Bone marrow smear
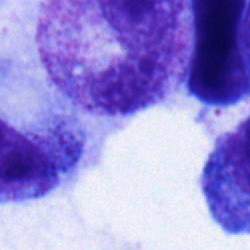Cell type: band-form neutrophil.